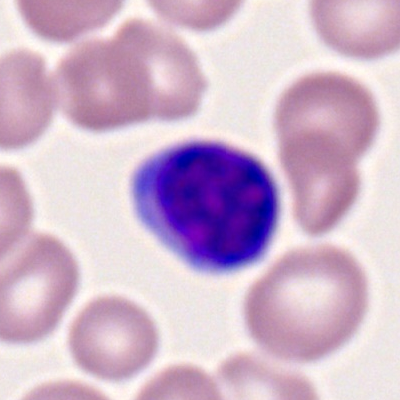
Morphological class: lymphocyte.